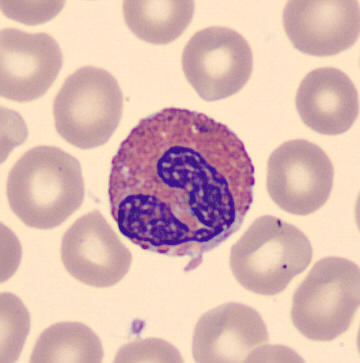
Acquisition: Peripheral blood film; 360×363 px.

Morphology → eosinophilic granulocyte.